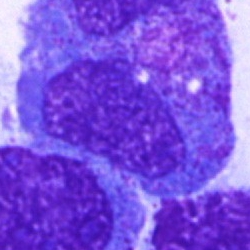Bone marrow smear showing a progranulocyte.